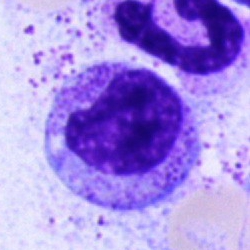

{"cell_type": "myelocyte", "lineage": "myeloid"}